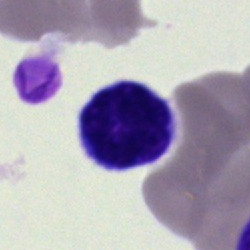Lymphocyte.